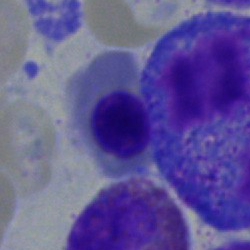 Q: Which cell type is shown here?
A: Erythroblast.